Peripheral blood smear — 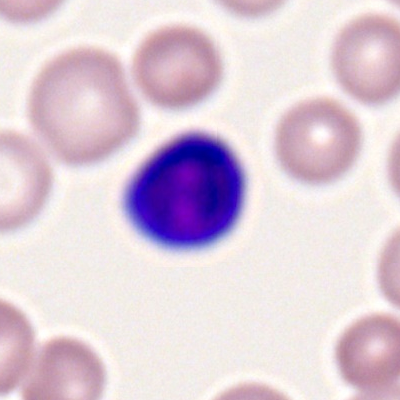The morphological class is lymphocyte.